Bone marrow smear: 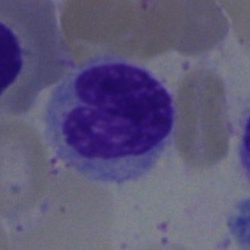

Q: What cell is this?
A: Lymphocyte.